Bone marrow aspirate smear; Pappenheim-stained
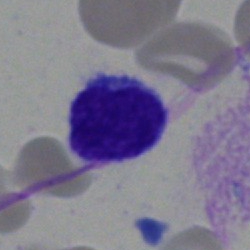Impression — lymphocyte.